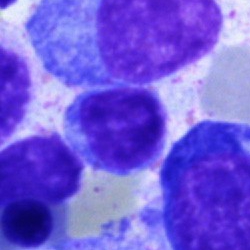
Cell = lymphocyte.